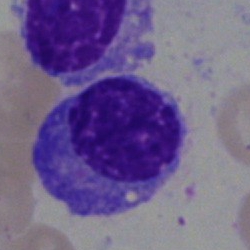Q: What is shown here?
A: A plasma cell.